Peripheral blood film. Romanowsky-stained. Cell of interest centered in the field: 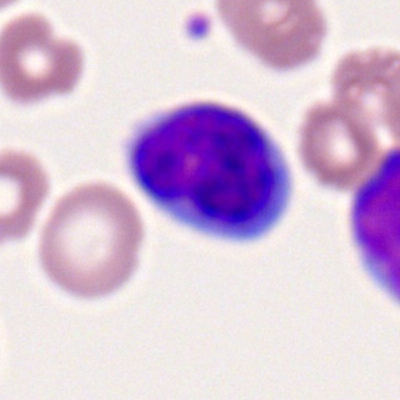Morphology → typical lymphocyte.